Bone marrow aspirate smear: 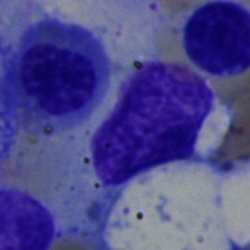Cell = normoblast.